Bone marrow smear:
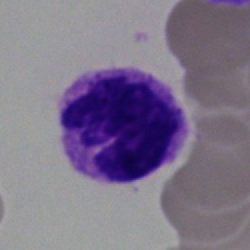 Q: Identify the cell.
A: A basophilic granulocyte.